Bone marrow smear · image size 250×250 · 40× oil immersion — 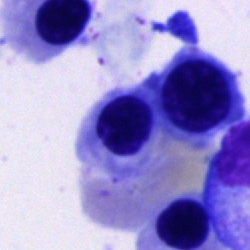 Cell: normoblast.